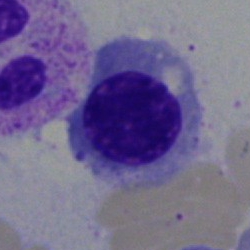Cell at the center identified as an erythroblast.